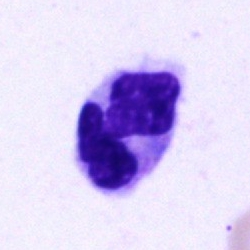
Single-cell crop from a bone marrow smear: segmented neutrophil.